Cropped around one cell; bone marrow smear; May-Grünwald-Giemsa/Pappenheim stain — 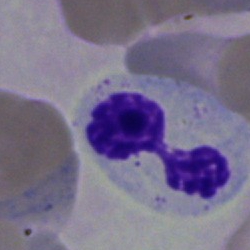 A neutrophil (segmented).